Bone marrow aspirate smear. MGG-stained: 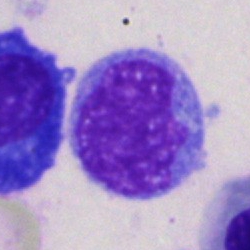 Showing a monocyte.